Bone marrow aspirate smear: 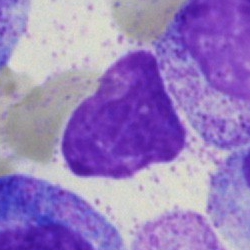

Impression — artefact.